Brightfield microscopy, 40× oil immersion · bone marrow smear.
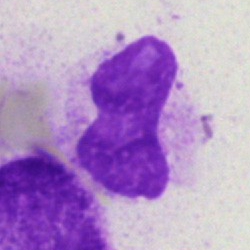Q: What is shown here?
A: It is an artefact.